Bone marrow aspirate smear. Cropped around one cell. MGG-stained — 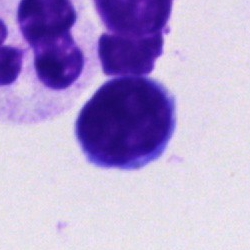Specimen: bone marrow smear.
Classification: lymphocyte.
Lineage: lymphoid.